Bone marrow aspirate smear
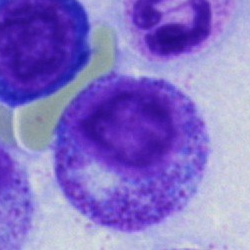
Morphology → myelocyte.